Bone marrow smear. Pappenheim-stained. 40× objective, oil immersion.
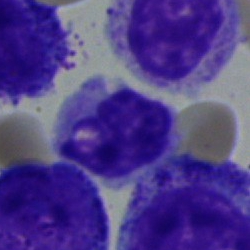 Morphological class = monocyte.